Bone marrow aspirate smear; 250×250 px — 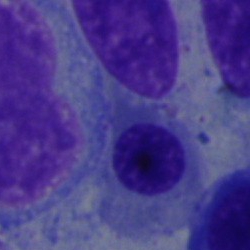
Impression → erythroblast.